Bone marrow smear:
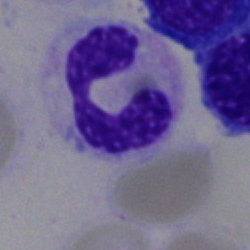

The classification is neutrophil (segmented).